MGG-stained; 250 by 250 pixels; bone marrow aspirate smear
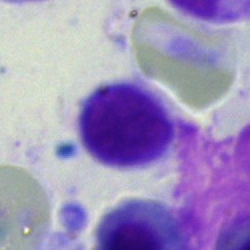 Specimen: bone marrow aspirate smear.
Classification: lymphocyte.